Bone marrow aspirate smear. 250×250 px
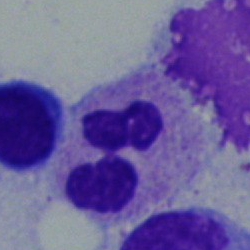 Morphology consistent with a segmented neutrophil.